Pappenheim-stained · bone marrow aspirate smear: 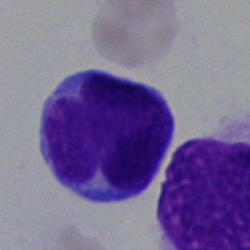This is a blast.